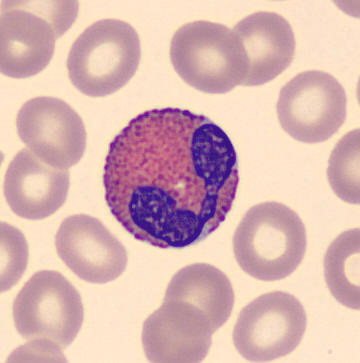 Peripheral blood smear showing an eosinophil.